Pappenheim-stained; 40× oil immersion; bone marrow smear:
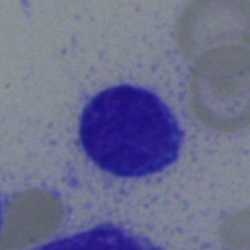 The cell is lymphocyte.